Field centered on one cell. 40× objective, oil immersion. Bone marrow aspirate smear — 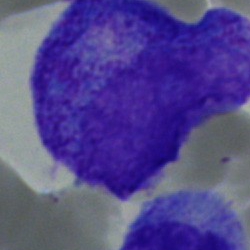
Showing a progranulocyte.